Bone marrow aspirate smear
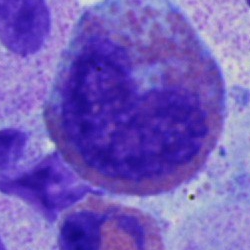The cell type is eosinophil.